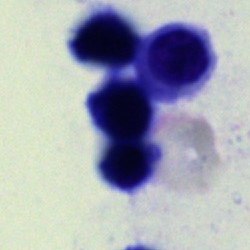 Q: What is shown here?
A: This is an artefact.